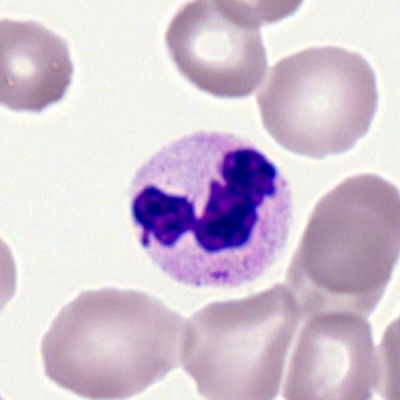Single-cell crop from a peripheral blood smear: neutrophil (segmented).